Peripheral blood smear — 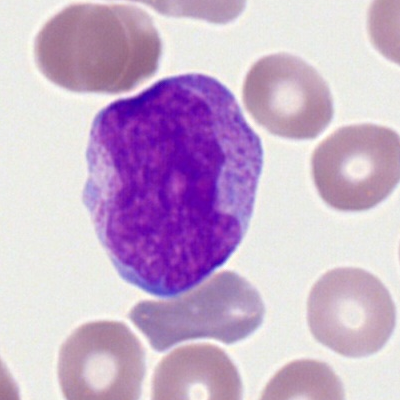
The cell shown is a myeloid blast.